Bone marrow aspirate smear.
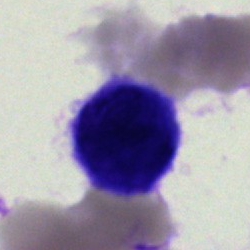 Q: What is shown here?
A: This is an artefact.